Peripheral blood smear. Single-cell crop. CellaVision DM96: 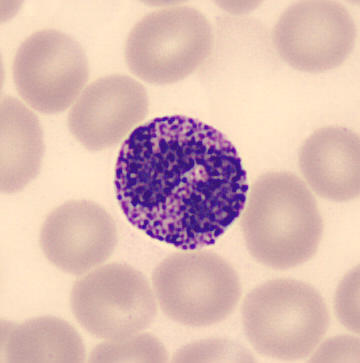
Cell type: basophilic granulocyte.